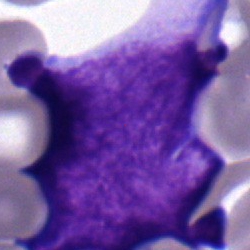 Q: What is the morphological classification of this cell?
A: A blast.